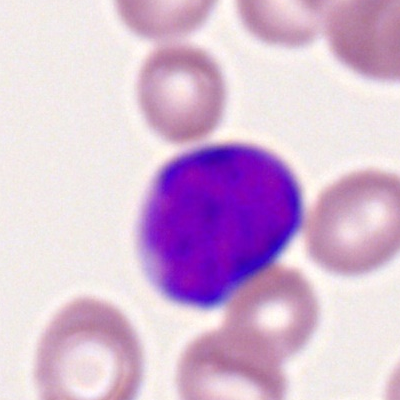Morphology consistent with a myeloid blast.